Bone marrow smear. MGG-stained.
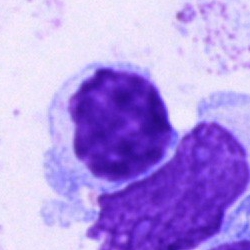Classification = lymphocyte.